250×250 px; bone marrow smear — 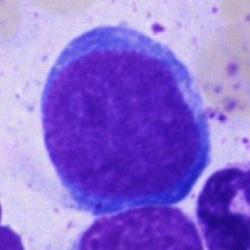
Morphological class — blast cell.